May-Grünwald-Giemsa stain. Bone marrow aspirate smear.
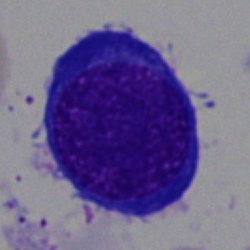Impression — normoblast.